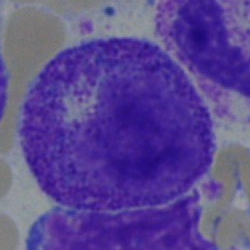

Cell type: progranulocyte.